Bone marrow aspirate smear:
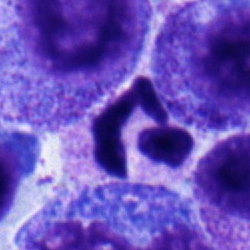 Classification = polymorphonuclear neutrophil.